Peripheral blood smear · 100× oil immersion, 14.14 px/µm:
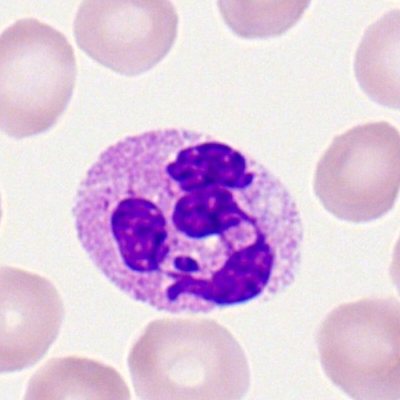

Morphology consistent with a polymorphonuclear neutrophil.